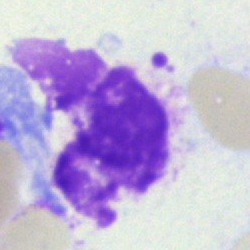

Q: What is shown here?
A: This is an artefact.